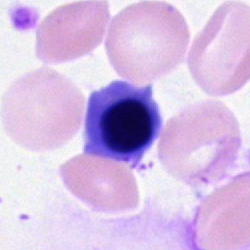Specimen: bone marrow aspirate smear.
Cell type: normoblast.
Lineage: erythroid.